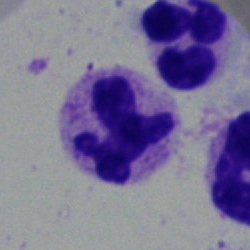
Q: Identify the cell.
A: Segmented neutrophil.